Cell of interest centered in the field · bone marrow smear · 250×250 px: 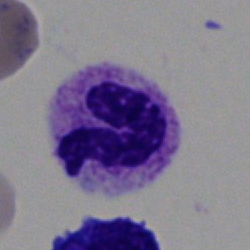
Cell type = segmented neutrophil.